250×250 px · bone marrow smear — 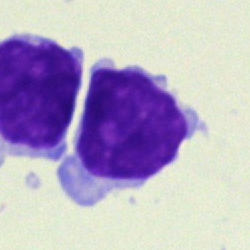 Morphological class: lymphocyte.